Bone marrow aspirate smear; field centered on one cell; image size 250×250.
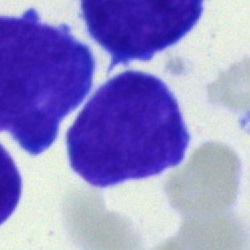Classification = blast.